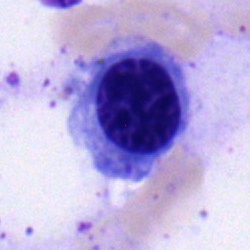

Q: Identify the cell.
A: It is an erythroblast.